Bone marrow smear. MGG-stained. Image size 250×250 — 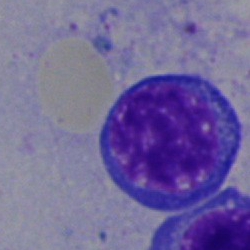

This is a nucleated red cell.